Bone marrow smear:
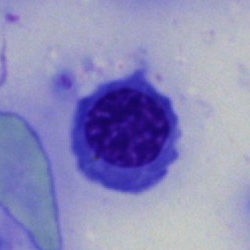 Q: Identify the cell.
A: It is a nucleated red blood cell.